Bone marrow smear. May-Grünwald-Giemsa stain. 250 by 250 pixels: 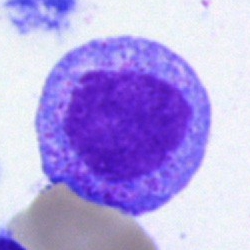 The morphological class is progranulocyte.